May-Grünwald-Giemsa/Pappenheim stain. Bone marrow aspirate smear
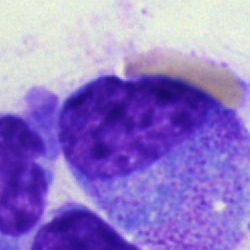Cell = pronormoblast.